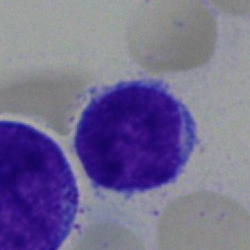
Impression → lymphocyte.